Brightfield microscopy, 40× oil immersion; bone marrow aspirate smear — 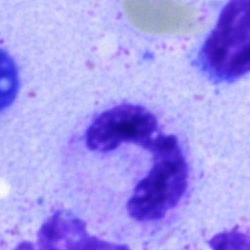Q: What is shown here?
A: A polymorphonuclear neutrophil.